Peripheral blood smear; 400×400 px: 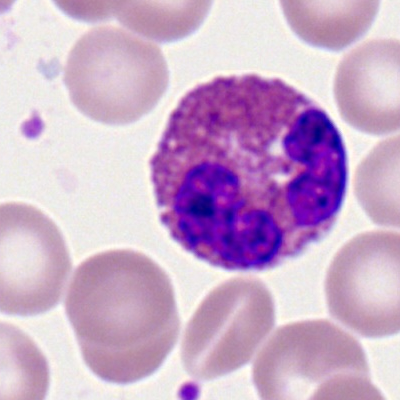
Impression → eosinophilic granulocyte.